MGG-stained; bone marrow aspirate smear — 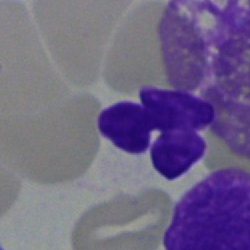
Specimen: bone marrow aspirate smear.
Cell: segmented neutrophil.
Lineage: myeloid.